Brightfield microscopy, 40× oil immersion. Pappenheim-stained. Bone marrow smear — 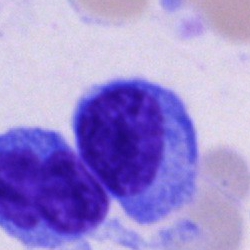

This is a plasmacyte.